Bone marrow smear · image size 250×250
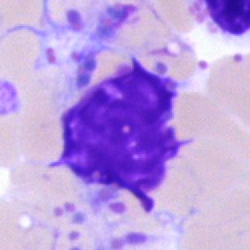
Q: What is shown here?
A: This is an artifact.